Bone marrow aspirate smear — 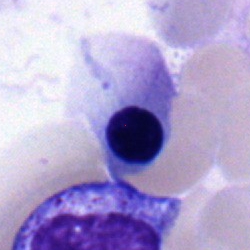 Impression → normoblast.